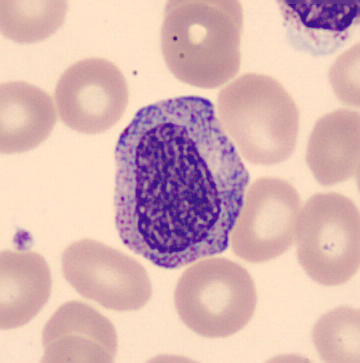 Showing a myelocyte.